May-Grünwald-Giemsa stain · bone marrow smear — 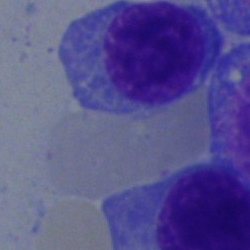 The cell shown is an erythroblast.